40× oil immersion. Bone marrow aspirate smear
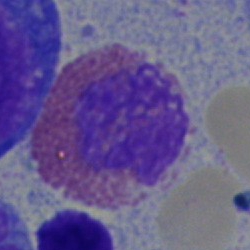The classification is eosinophilic granulocyte.